250×250. Bone marrow aspirate smear. Field centered on one cell
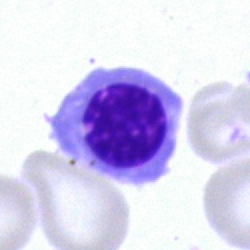
Morphological class: nucleated red blood cell.